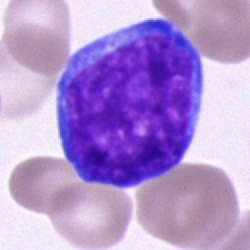
Bone marrow aspirate smear, cell at the center — blast cell.